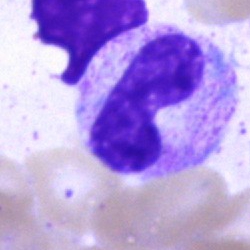
This is a neutrophil (band).